Cell of interest centered in the field. Bone marrow aspirate smear. Pappenheim-stained
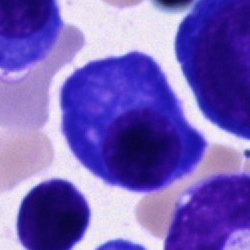Q: What is the morphological classification of this cell?
A: This is a plasmacyte.